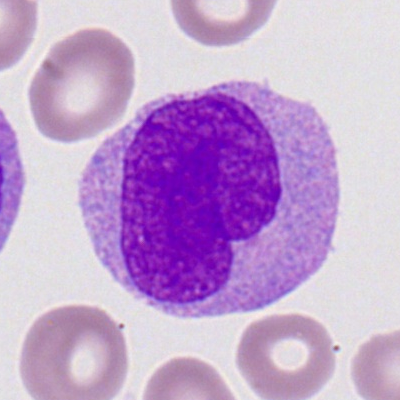Specimen: peripheral blood smear.
Cell: myeloid blast.